M8 digital microscope (Precipoint), 100× oil immersion · peripheral blood film · 400×400 — 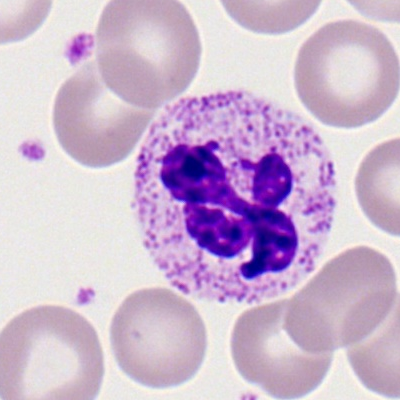

Q: Which cell type is shown here?
A: This is a neutrophil (segmented).